Bone marrow smear
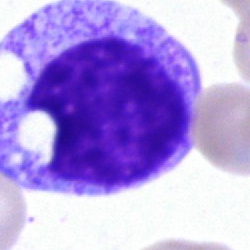 Cell type: progranulocyte.